CellaVision DM96 digital cell image · peripheral blood smear.
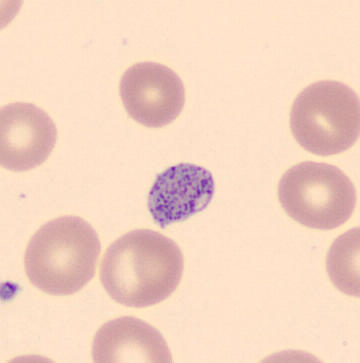 Q: What is this?
A: Thrombocyte.